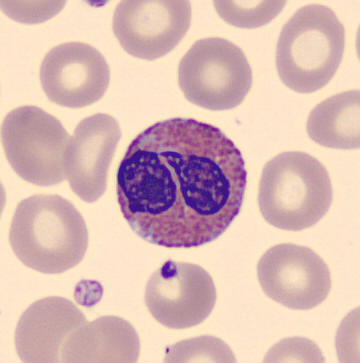

Acquisition: 360×363 · peripheral blood smear · cell of interest centered in the field.
The classification is eosinophil.